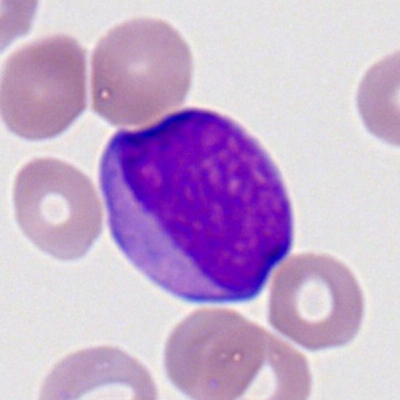A myeloblast.